Bone marrow smear; single-cell crop — 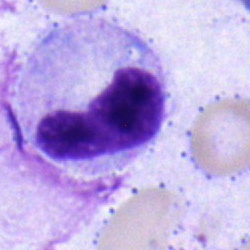Morphological class — segmented neutrophil.